Brightfield microscopy, 40× oil immersion; bone marrow smear; May-Grünwald-Giemsa stain — 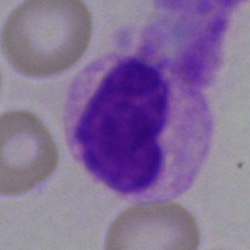
Showing a basophil.